Pappenheim-stained · bone marrow smear:
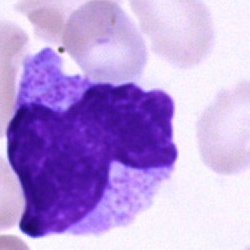Morphology → unidentifiable cell.